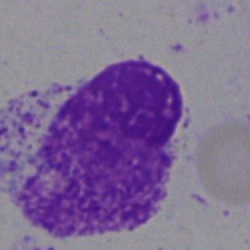Cell type — artifact.